Bone marrow aspirate smear — 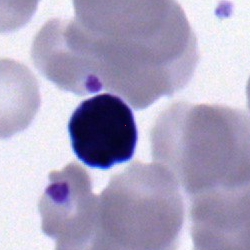This is a lymphocyte.